40× objective, oil immersion. Pappenheim-stained. Bone marrow smear:
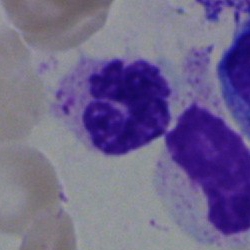 Morphology → segmented neutrophil.